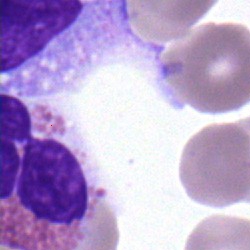

The morphological class is eosinophil.